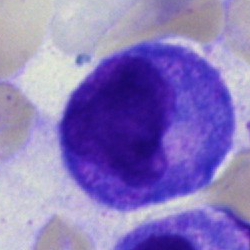Q: What cell is this?
A: Promyelocyte.